Peripheral blood smear; 400×400 px — 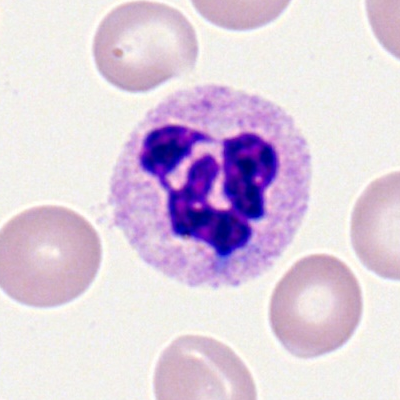Cell: polymorphonuclear neutrophil.